Bone marrow aspirate smear — 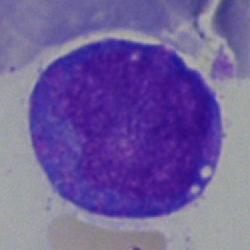 Cell at the center identified as a promyelocyte.